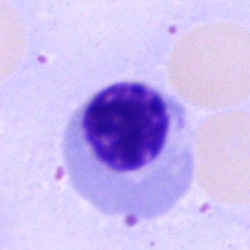
The cell shown is an erythroblast.